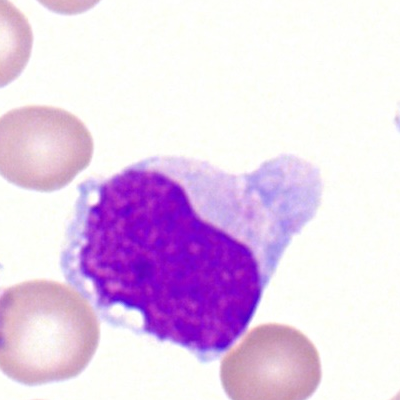
Q: Identify the cell.
A: A typical lymphocyte.